Bone marrow aspirate smear. Brightfield microscopy, 40× oil immersion. 250×250 px — 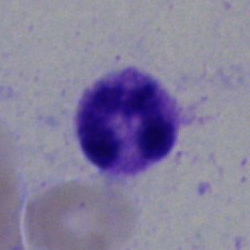

Cell = segmented neutrophil.